250×250 px. Bone marrow smear. Field centered on one cell
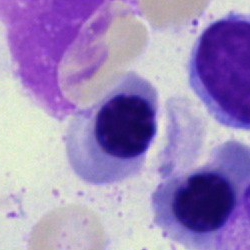Specimen: bone marrow smear.
Classification: erythroblast.
Lineage: erythroid.